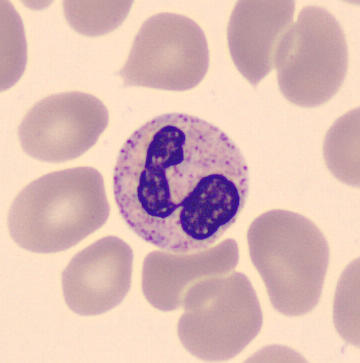

Image: Peripheral blood film.
Showing a segmented neutrophil.